Bone marrow aspirate smear — 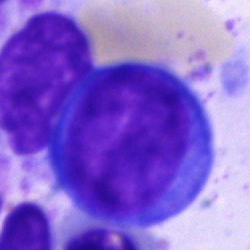 This is a proerythroblast.